Bone marrow smear; brightfield, 40× oil-immersion objective: 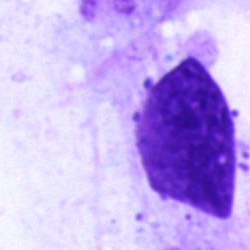 The cell type is artefact.